Bone marrow aspirate smear.
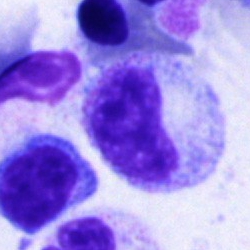

Q: What type of cell is this?
A: It is a band-form neutrophil.